Bone marrow smear — 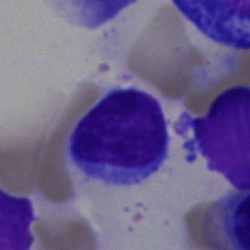 Morphology consistent with a lymphocyte.